Pappenheim-stained · cropped around one cell · bone marrow aspirate smear: 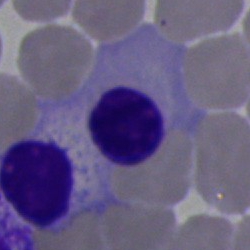 {"cell_type": "nucleated red cell", "lineage": "erythroid"}